MGG-stained · bone marrow smear
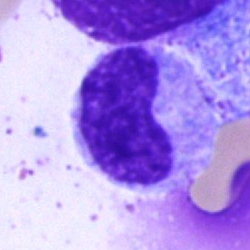Q: What cell is this?
A: It is a metamyelocyte.